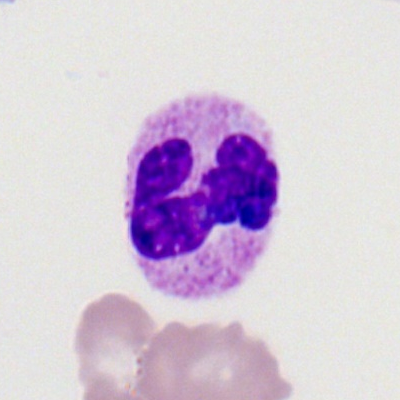Peripheral blood smear showing a segmented neutrophil.